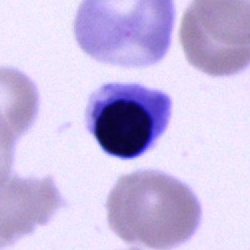Classification: erythroblast.